Bone marrow smear.
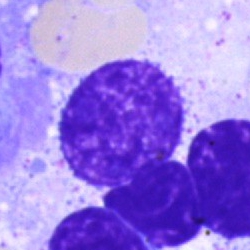 Cell type — artifact.